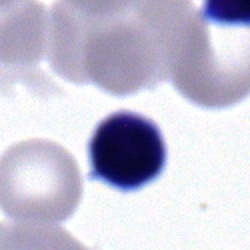 Cell at the center identified as a lymphocyte.